Bone marrow aspirate smear:
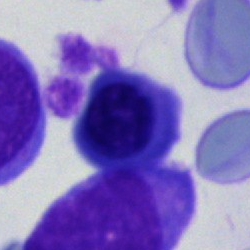
{"cell_type": "normoblast"}